Bone marrow aspirate smear
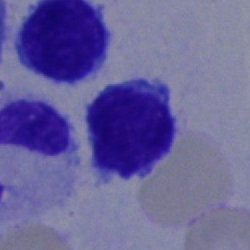

Impression — lymphocyte.